250×250 · bone marrow smear — 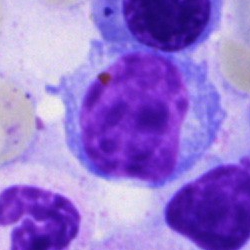 Q: Which cell type is shown here?
A: This is a lymphocyte.